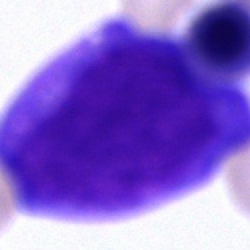Bone marrow aspirate smear, cell at the center — unidentifiable cell.